Bone marrow smear: 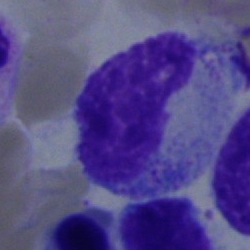

Cell type — metamyelocyte.